Bone marrow aspirate smear.
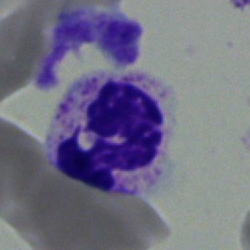 {"cell_type": "neutrophil (segmented)", "lineage": "myeloid"}